250×250 px · bone marrow smear
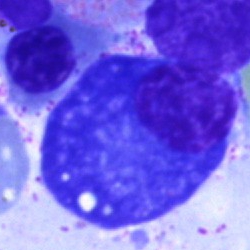Classification — plasmacyte.